Bone marrow smear
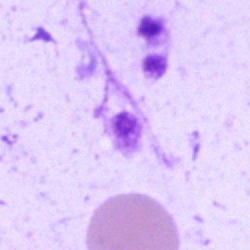
Impression — artifact.